Bone marrow aspirate smear. Pappenheim-stained.
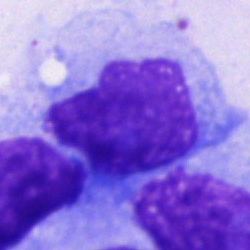

Cell = unidentifiable cell.